Bone marrow aspirate smear:
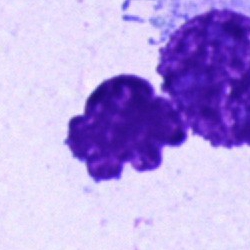
Artefact.